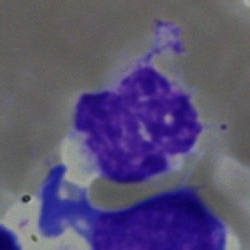

Morphological class: segmented neutrophil.